Bone marrow smear · 250×250 · MGG-stained — 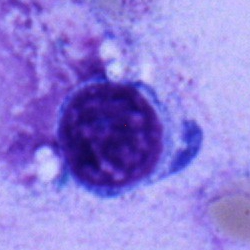

A lymphocyte.